Bone marrow aspirate smear
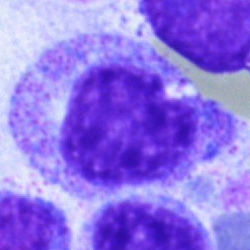

Q: What cell is this?
A: Myelocyte.